Bone marrow smear
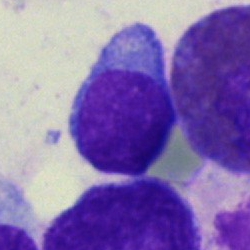
Morphology → lymphocyte.